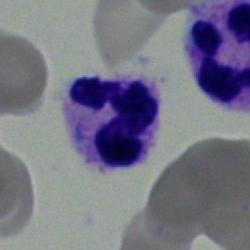 Cell: segmented neutrophil.